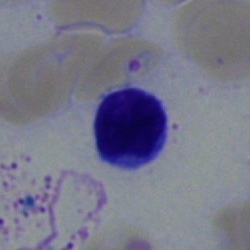

Classification = lymphocyte.